Peripheral blood film. 400×400 px — 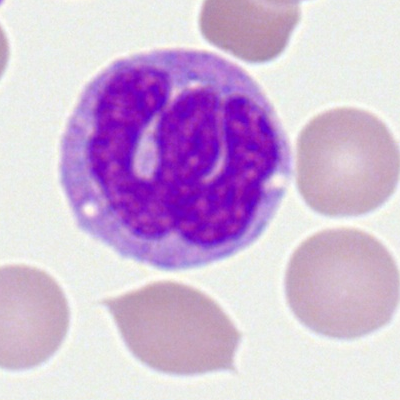

Cell at the center identified as a monocyte.